Bone marrow aspirate smear:
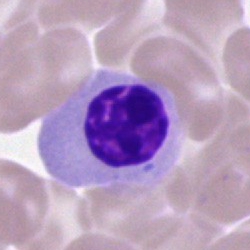
Specimen: bone marrow smear.
Classification: erythroblast.
Lineage: erythroid.